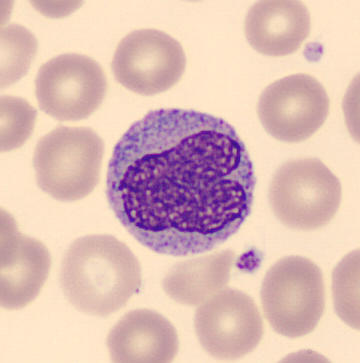 {"cell_type": "monocyte"} Acquisition: Peripheral blood smear · May-Grünwald-Giemsa-stained.